Bone marrow smear
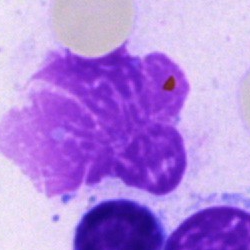 Q: What is shown here?
A: An artifact.